Bone marrow smear; single-cell crop:
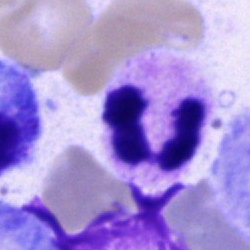 Classification — segmented neutrophil.